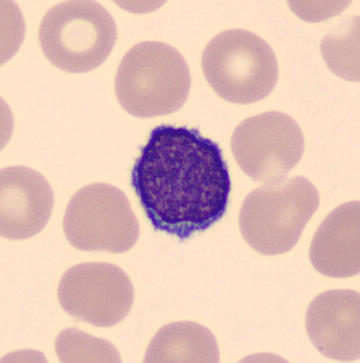 Image: Peripheral blood smear.

A lymphocyte.